Bone marrow smear: 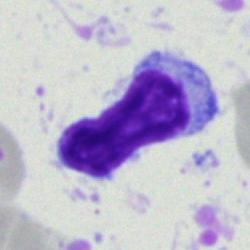Morphological class = lymphocyte.